Romanowsky stain · peripheral blood film · 400×400: 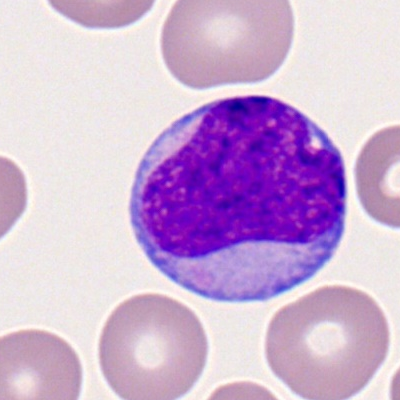 Specimen: peripheral blood film.
Classification: myeloid blast.
Lineage: myeloid.